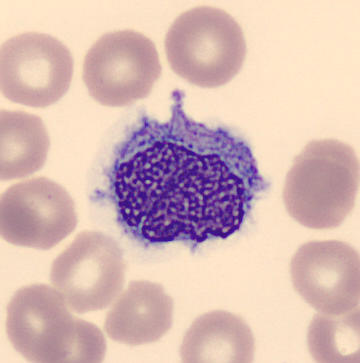
Preparation: Peripheral blood smear · single-cell crop. Q: What is shown here?
A: It is a monocyte.